Bone marrow smear
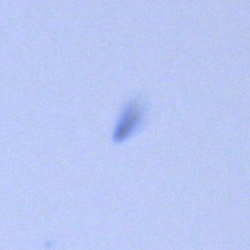

Showing an artifact.